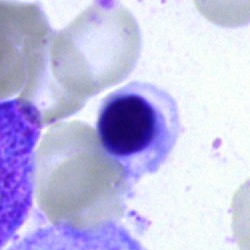
Cell type: normoblast.